Field centered on one cell. Bone marrow smear.
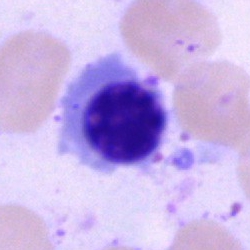
Classification — nucleated red blood cell.